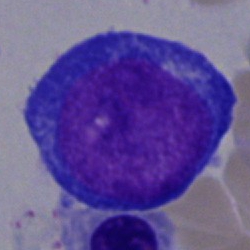
Q: Which cell type is shown here?
A: A blast.